Image size 250×250; cropped around one cell; bone marrow smear:
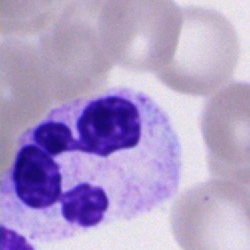Q: Identify the cell.
A: Polymorphonuclear neutrophil.